Bone marrow aspirate smear: 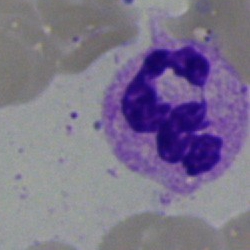

The morphological class is segmented neutrophil.